Peripheral blood film: 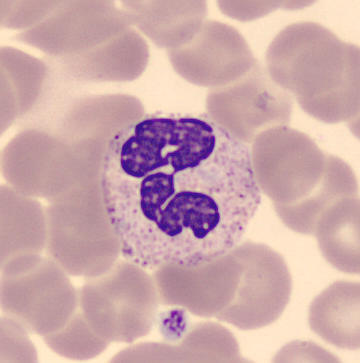 {"cell_type": "neutrophil (segmented)", "lineage": "myeloid"}